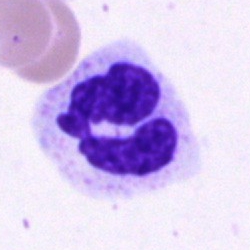

Specimen: bone marrow aspirate smear.
Cell: polymorphonuclear neutrophil.
Lineage: myeloid.